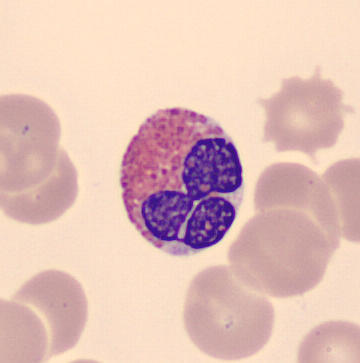

The cell shown is an eosinophilic granulocyte.
Image: Peripheral blood smear · imaged on a CellaVision DM96 analyser.